Image size 250×250 · bone marrow smear: 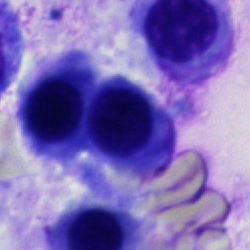
Specimen: bone marrow smear.
Morphological class: erythroblast.
Lineage: erythroid.